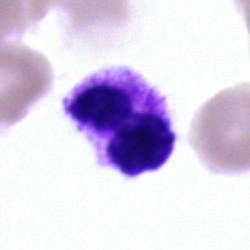 Bone marrow smear showing a segmented neutrophil.